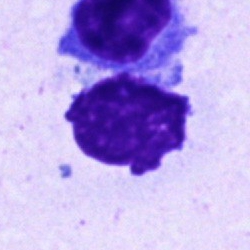

Cell type = artefact.